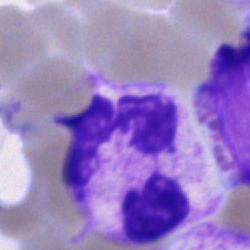
Classification = polymorphonuclear neutrophil.